Bone marrow aspirate smear — 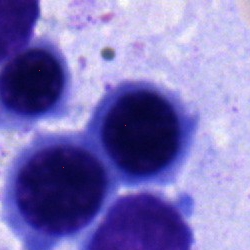
Q: What type of cell is this?
A: Band neutrophil.